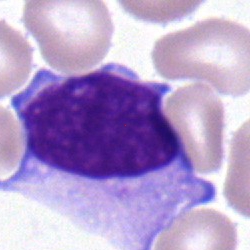 Showing a lymphocyte.